Brightfield, 100× oil-immersion objective. Peripheral blood film
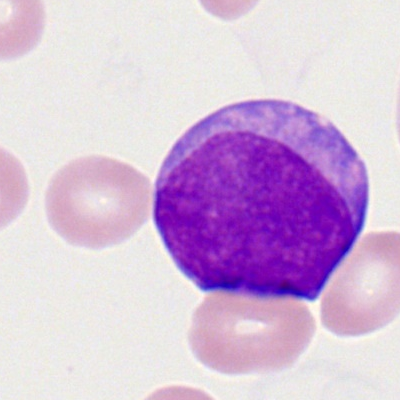
Q: What is the morphological classification of this cell?
A: This is a myeloid blast.